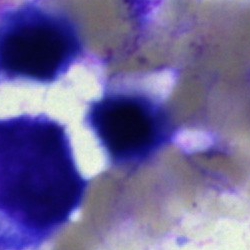Q: What is shown here?
A: Artifact.